Bone marrow smear — 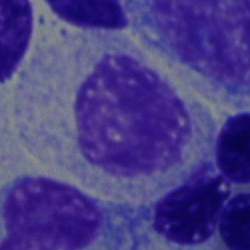
Q: What is shown here?
A: This is a myelocyte.